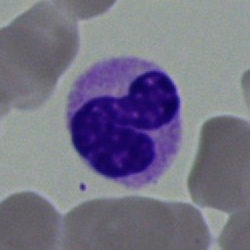{"cell_type": "neutrophil (band)", "lineage": "myeloid"}